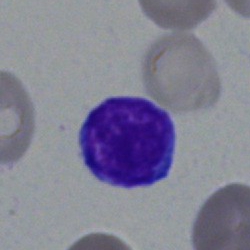Classification — lymphocyte.